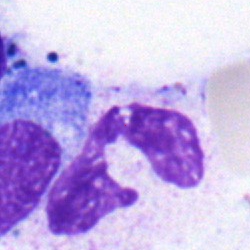 Morphological class — polymorphonuclear neutrophil.